Brightfield microscopy, 40× oil immersion; bone marrow smear; 250×250 px.
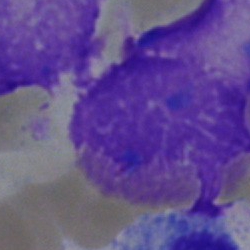

The morphological class is polymorphonuclear neutrophil.